Cell of interest centered in the field · bone marrow aspirate smear · Pappenheim-stained: 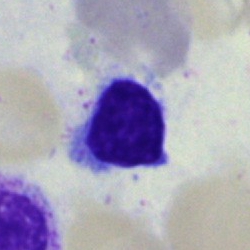

A lymphocyte.